Bone marrow aspirate smear.
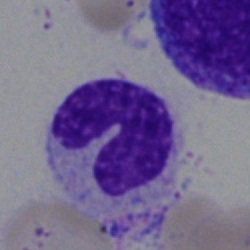

Specimen: bone marrow smear.
Morphological class: stab cell.